Bone marrow smear. Cropped around one cell.
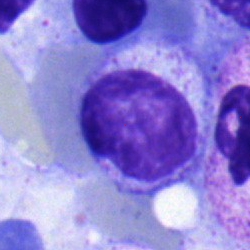Specimen: bone marrow smear.
Cell: myelocyte.